Bone marrow aspirate smear — 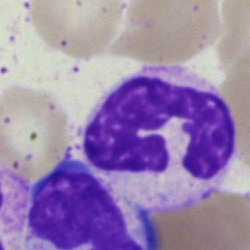 Classification: polymorphonuclear neutrophil.